Bone marrow aspirate smear
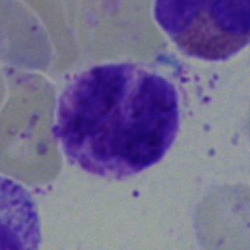 Classification: basophil.